Bone marrow aspirate smear:
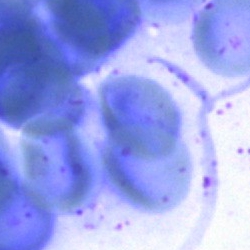

Q: What is shown here?
A: This is an artefact.